Bone marrow smear · brightfield, 40× oil-immersion objective
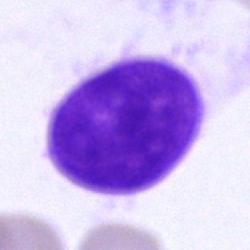

Morphology consistent with an artifact.